Bone marrow aspirate smear · 250×250 px · May-Grünwald-Giemsa/Pappenheim stain:
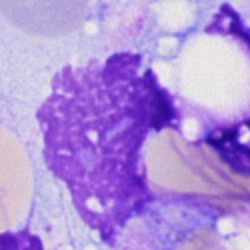

An artifact.